40× oil immersion. Bone marrow smear.
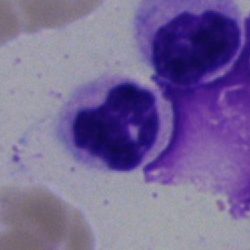
Segmented neutrophil.